250 by 250 pixels; bone marrow smear: 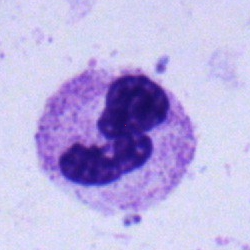 Q: What is the morphological classification of this cell?
A: It is a segmented neutrophil.